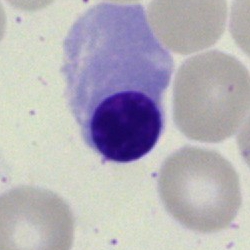Specimen: bone marrow aspirate smear.
Morphological class: nucleated red cell.